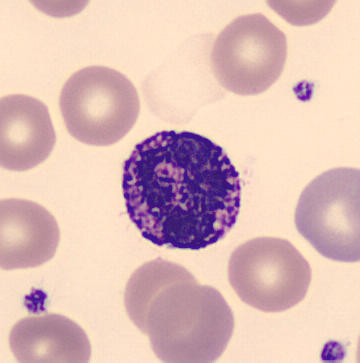

Acquisition: Peripheral blood film. This is a basophil.